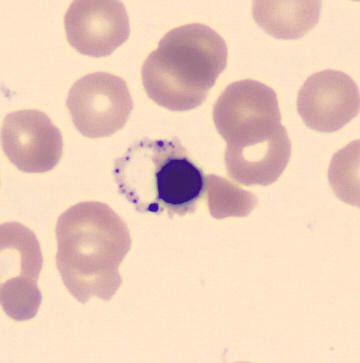
Preparation: MGG-stained · CellaVision DM96 · peripheral blood smear.
{"cell_type": "normoblast", "lineage": "erythroid"}